Brightfield microscopy, 40× oil immersion. Bone marrow aspirate smear
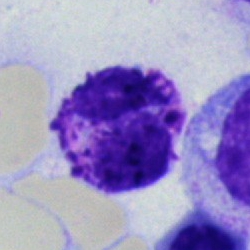 This is a basophilic granulocyte.